Field centered on one cell. Peripheral blood film.
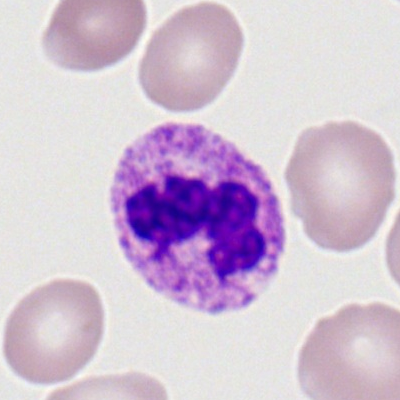 Specimen: peripheral blood film.
Cell type: segmented neutrophil.